Bone marrow aspirate smear — 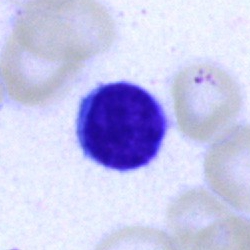

Q: What type of cell is this?
A: Lymphocyte.